40× oil immersion; bone marrow smear: 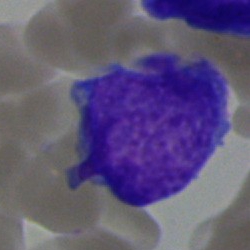
Showing a blast cell.